Bone marrow smear:
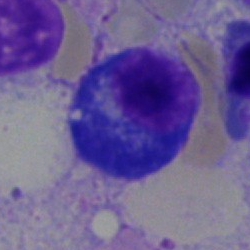A plasma cell.